Bone marrow smear — 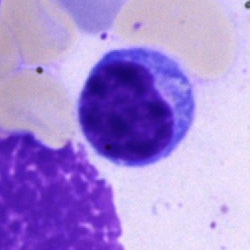

Cell: lymphocyte.